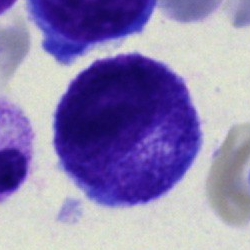 Morphology consistent with a progranulocyte.